250 by 250 pixels · bone marrow smear — 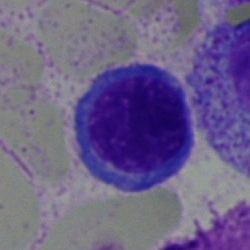Showing a nucleated red blood cell.